40× objective, oil immersion. Bone marrow smear
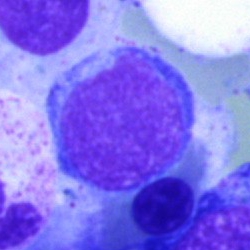The classification is lymphocyte.